Peripheral blood smear · image size 400×400 — 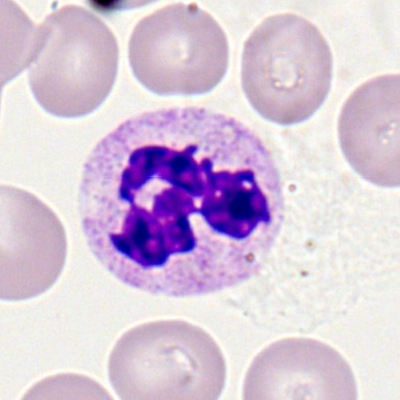Q: What is shown here?
A: Neutrophil (segmented).